Bone marrow aspirate smear
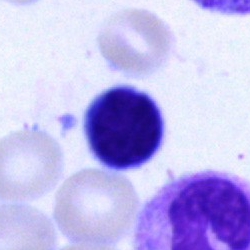Classification = lymphocyte.